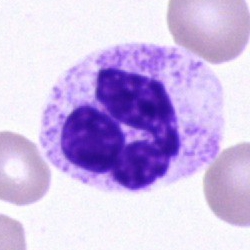 Specimen: bone marrow aspirate smear.
Classification: polymorphonuclear neutrophil.
Lineage: myeloid.